Bone marrow aspirate smear — 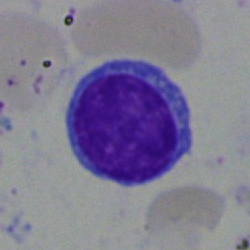Classification — lymphocyte.